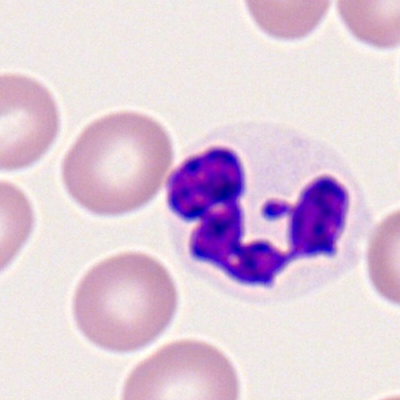

Cell type = segmented neutrophil.